Cropped around one cell. Bone marrow aspirate smear:
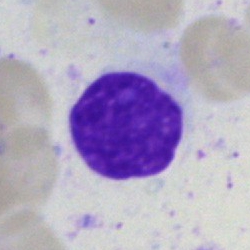Cell type = artefact.